Bone marrow aspirate smear · May-Grünwald-Giemsa/Pappenheim stain: 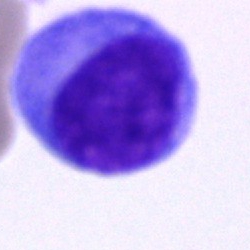The cell shown is a blast.